Bone marrow aspirate smear · May-Grünwald-Giemsa/Pappenheim stain.
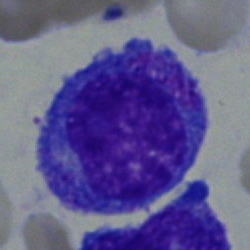 Specimen: bone marrow smear.
Classification: promyelocyte.
Lineage: myeloid.